Brightfield, 40× oil-immersion objective. 250×250 px. Bone marrow smear
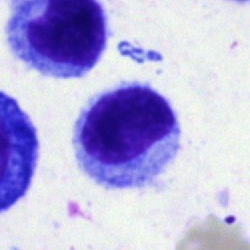 Morphology — myelocyte.